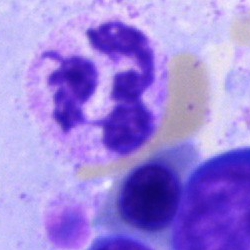 Morphology → segmented neutrophil.